Brightfield, 40× oil-immersion objective; bone marrow aspirate smear: 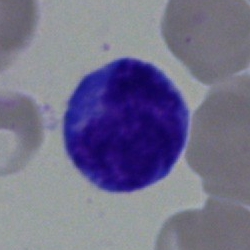 Cell: monocyte.